Brightfield microscopy, 40× oil immersion · bone marrow smear: 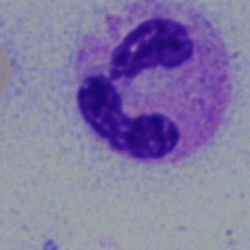

This is a segmented neutrophil.